Bone marrow aspirate smear. 250×250 px: 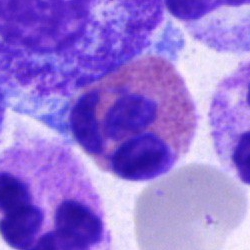Q: Identify the cell.
A: Eosinophil.